Brightfield, 40× oil-immersion objective · bone marrow smear · MGG-stained — 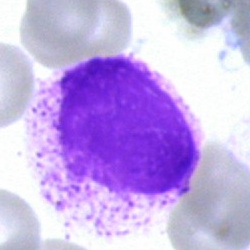
Q: What is shown here?
A: It is an artefact.